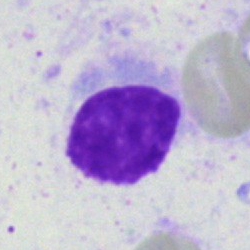
Cell type — artifact.